Pappenheim-stained. Bone marrow aspirate smear:
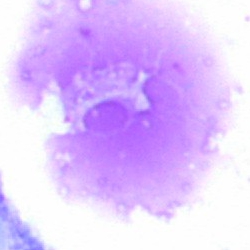
Q: What is shown here?
A: Artefact.